Peripheral blood film — 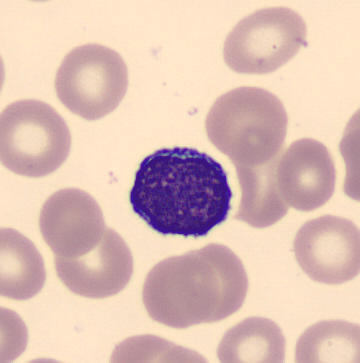
Specimen: peripheral blood film.
Cell: lymphocyte.
Lineage: lymphoid.